Bone marrow aspirate smear · Pappenheim-stained · single-cell crop:
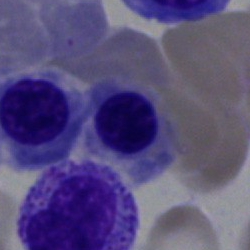 Showing an erythroblast.